Brightfield microscopy, 40× oil immersion. Bone marrow smear. 250 by 250 pixels:
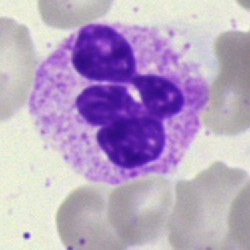

Morphology consistent with a segmented neutrophil.